Bone marrow aspirate smear
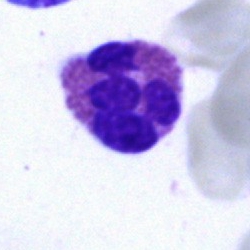Showing an eosinophilic granulocyte.